Bone marrow smear
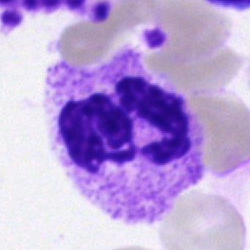
Specimen: bone marrow smear.
Cell: polymorphonuclear neutrophil.
Lineage: myeloid.